MGG-stained · bone marrow smear.
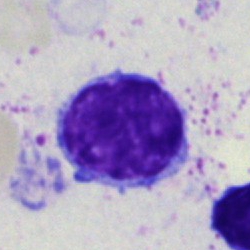 Q: What type of cell is this?
A: A lymphocyte.